Peripheral blood smear: 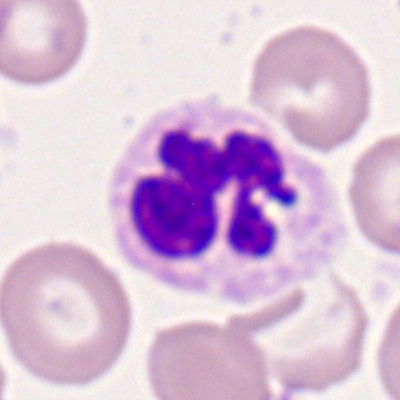

A polymorphonuclear neutrophil.